Bone marrow smear.
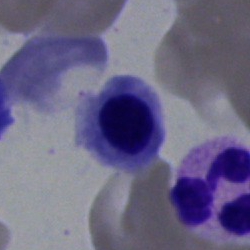

Classification: erythroblast.